Bone marrow smear
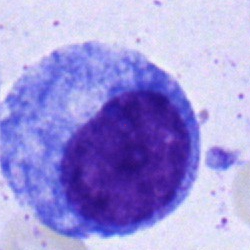
Cell = promyelocyte.